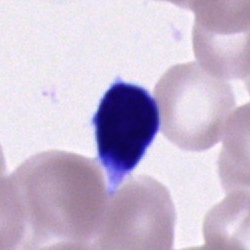
Specimen: bone marrow smear.
Classification: lymphocyte.
Lineage: lymphoid.